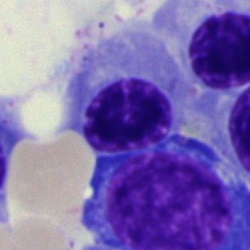Impression → normoblast.